Bone marrow smear
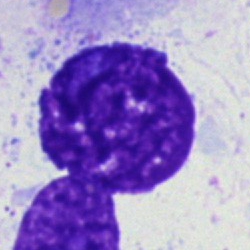
Cell at the center identified as an artifact.